MGG-stained. 40× objective, oil immersion. Bone marrow smear — 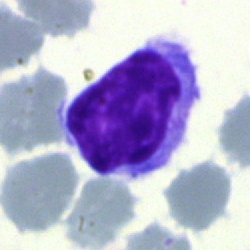Cell = lymphocyte.